250 by 250 pixels. Bone marrow smear: 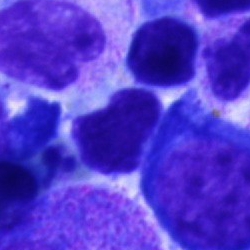
Morphological class = artifact.